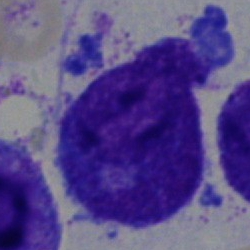Specimen: bone marrow smear.
Morphological class: progranulocyte.
Lineage: myeloid.